Bone marrow smear.
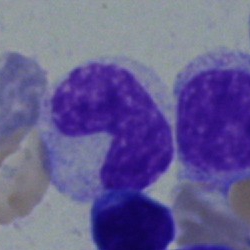

A neutrophil (band).